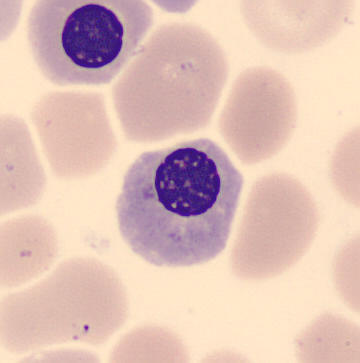

A nucleated red blood cell.

Preparation: Peripheral blood smear.